Bone marrow aspirate smear — 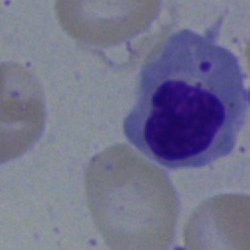
Q: Identify the cell.
A: A nucleated red cell.